Bone marrow smear.
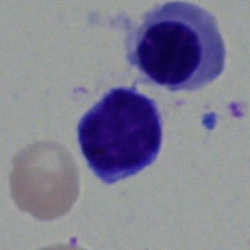
Lymphocyte.